Bone marrow aspirate smear — 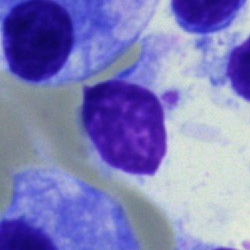
Showing a lymphocyte.